Bone marrow smear. MGG-stained
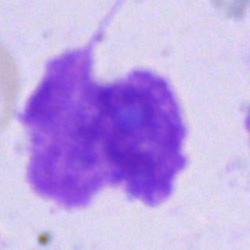Classification = artifact.